Bone marrow aspirate smear.
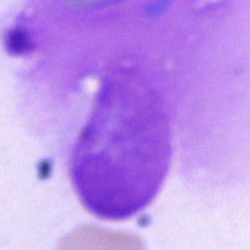 Q: What is shown here?
A: An artifact.